Bone marrow smear — 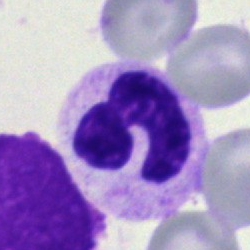
Specimen: bone marrow aspirate smear.
Classification: segmented neutrophil.
Lineage: myeloid.